Cell of interest centered in the field · peripheral blood film.
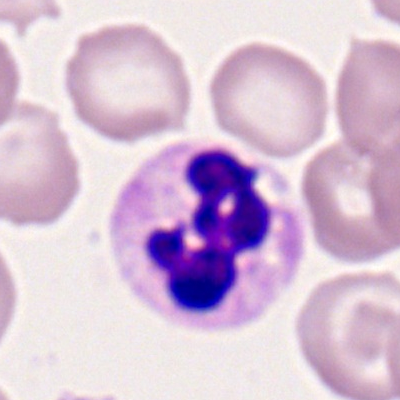

Morphological class = segmented neutrophil.